Single-cell crop · bone marrow smear · brightfield, 40× oil-immersion objective
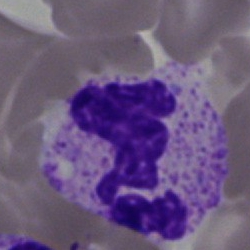
A neutrophil (segmented).